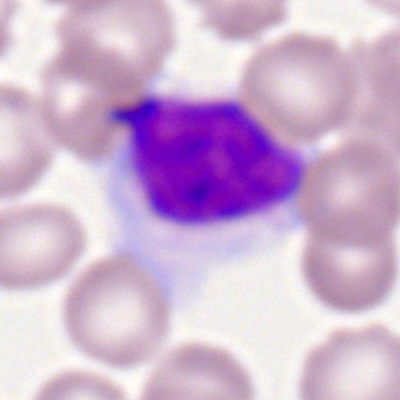 Q: What cell is this?
A: A typical lymphocyte.